40× oil immersion · bone marrow aspirate smear · field centered on one cell:
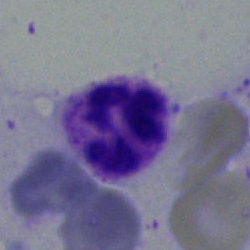Cell at the center identified as a polymorphonuclear neutrophil.